Bone marrow smear:
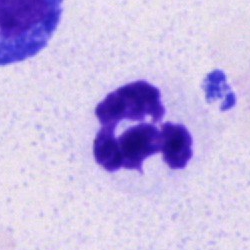 Morphology — neutrophil (segmented).